Bone marrow smear.
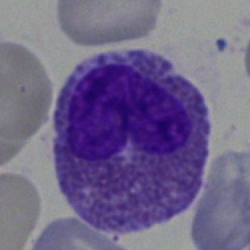
Cell at the center identified as an eosinophil.